Bone marrow aspirate smear — 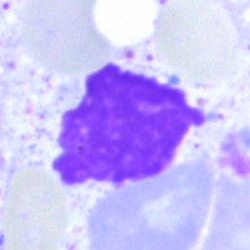The classification is artifact.